Bone marrow smear. Pappenheim-stained.
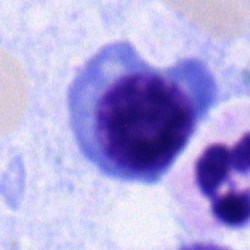

Cell type: normoblast.